Bone marrow smear: 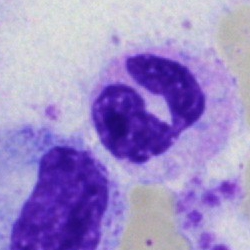Morphology → polymorphonuclear neutrophil.